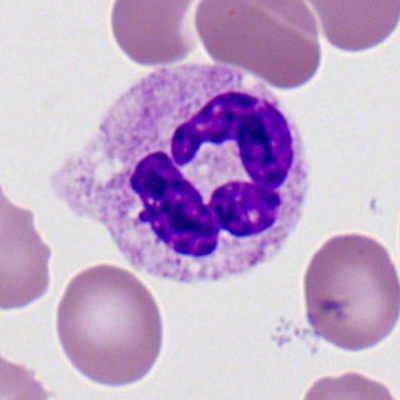

Peripheral blood smear showing a polymorphonuclear neutrophil.